250×250; bone marrow smear: 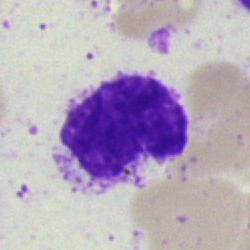

Cell at the center identified as an artifact.